Bone marrow smear; MGG-stained: 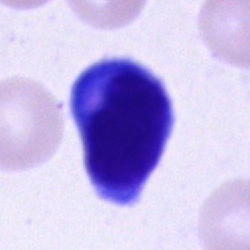
Classification = unidentifiable cell.